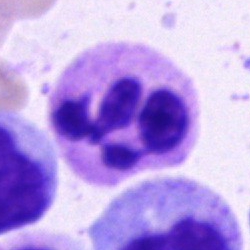

Classification: segmented neutrophil.